Bone marrow aspirate smear; cropped around one cell: 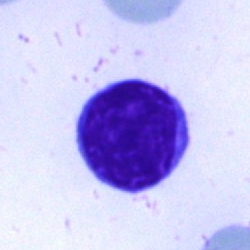
The cell is lymphocyte.